Bone marrow smear: 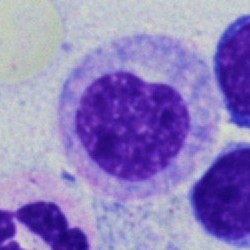
The cell shown is a myelocyte.